May-Grünwald-Giemsa/Pappenheim stain. Bone marrow aspirate smear: 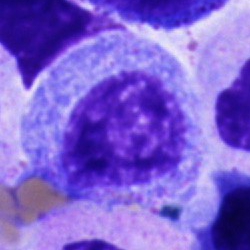
This is a progranulocyte.